Field centered on one cell; peripheral blood smear; M8 digital microscope (Precipoint), 100× oil immersion — 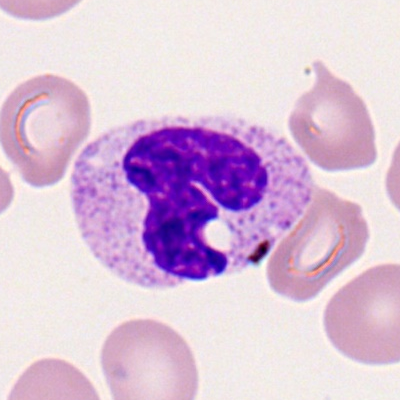 A neutrophil (segmented).